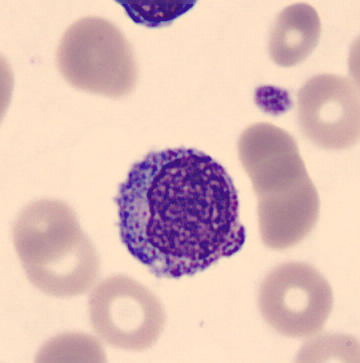 Q: Identify the cell.
A: A myelocyte.